Bone marrow aspirate smear
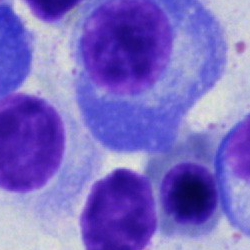

Morphology consistent with a plasmacyte.